Bone marrow smear.
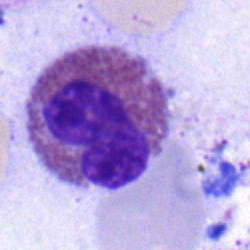 Cell type: eosinophilic granulocyte.